Single-cell crop; bone marrow smear:
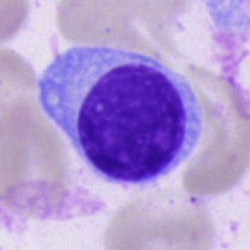Morphology — plasma cell.